Brightfield microscopy, 40× oil immersion. Bone marrow aspirate smear.
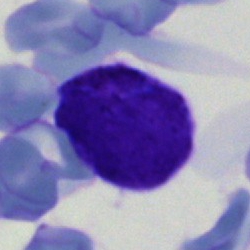 Showing a blast.